40× oil immersion · bone marrow aspirate smear · 250×250 — 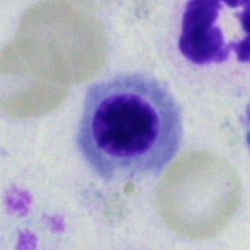Specimen: bone marrow smear.
Cell: nucleated red blood cell.
Lineage: erythroid.